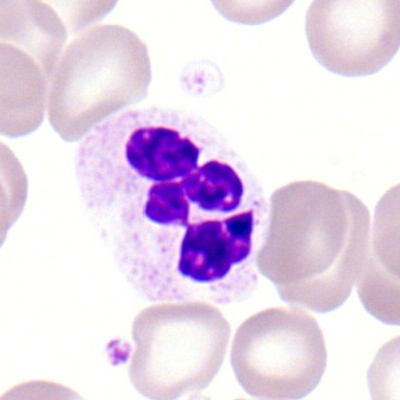A segmented neutrophil.